Peripheral blood smear:
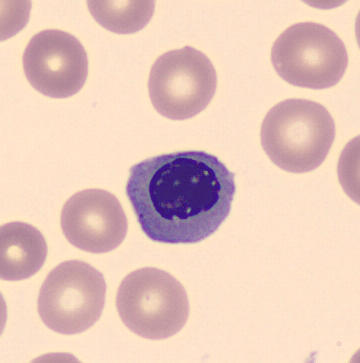This is a normoblast.